Bone marrow aspirate smear:
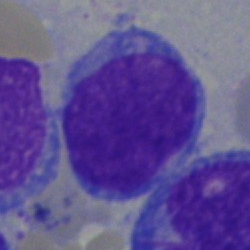Cell type — blast.